Bone marrow smear — 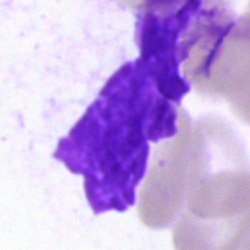
Artifact.